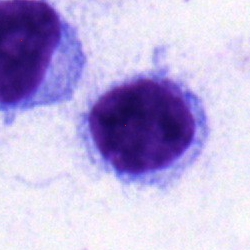Q: Identify the cell.
A: This is a lymphocyte.